400×400 px · peripheral blood film — 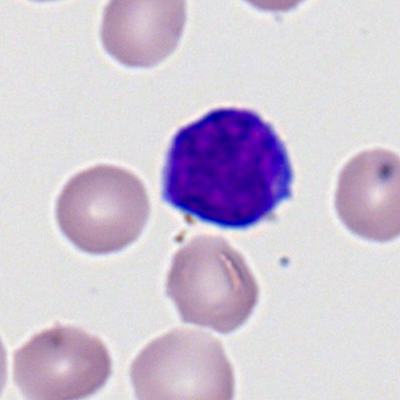 The cell shown is a typical lymphocyte.